Pappenheim-stained; bone marrow aspirate smear:
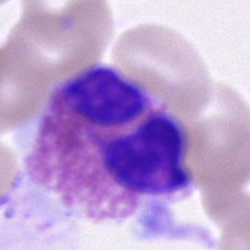 Showing an eosinophilic granulocyte.